Bone marrow aspirate smear — 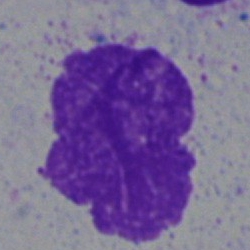 Q: What is shown here?
A: An artifact.